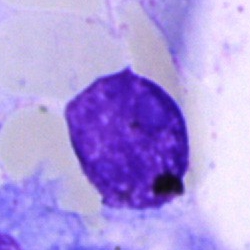

Cell — artifact.